Romanowsky-type stain · peripheral blood smear · field centered on one cell
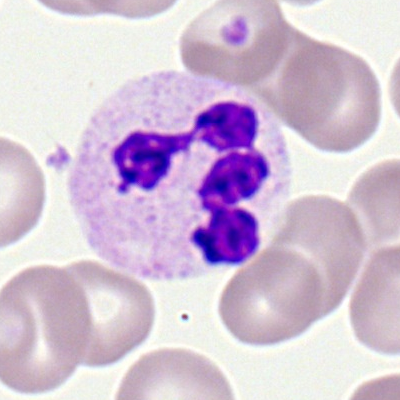
Specimen: peripheral blood film.
Classification: segmented neutrophil.
Lineage: myeloid.